40× objective, oil immersion; 250×250; bone marrow smear.
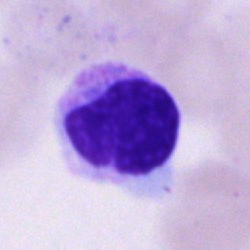
This is a band neutrophil.